May-Grünwald-Giemsa stain. Bone marrow aspirate smear. 40× oil immersion — 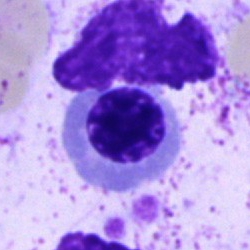 Q: What type of cell is this?
A: It is a normoblast.